May-Grünwald-Giemsa stain · bone marrow aspirate smear · brightfield, 40× oil-immersion objective
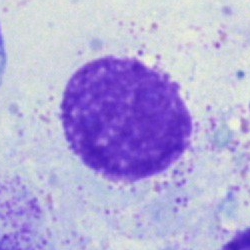
Specimen: bone marrow smear.
Classification: artifact.